Bone marrow aspirate smear: 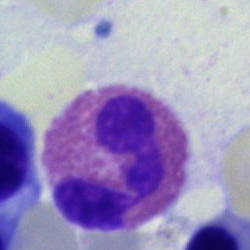

Showing an eosinophilic granulocyte.